Bone marrow aspirate smear:
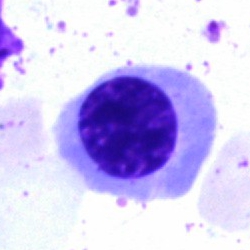

The cell type is normoblast.